Peripheral blood film
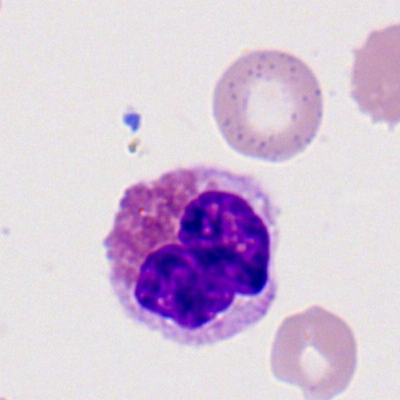

Showing an eosinophilic granulocyte.